Field centered on one cell; bone marrow aspirate smear:
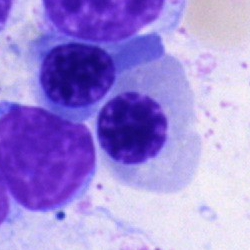 A nucleated red blood cell.